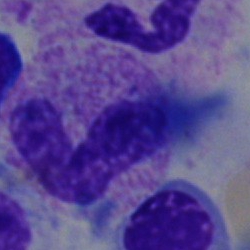

Bone marrow smear showing a neutrophil (band).